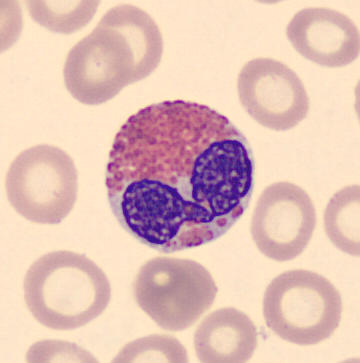
Showing an eosinophil.
Acquisition: Peripheral blood smear.